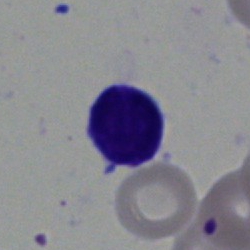Specimen: bone marrow aspirate smear.
Cell type: lymphocyte.
Lineage: lymphoid.